Bone marrow aspirate smear.
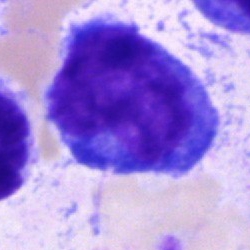Impression → blast.